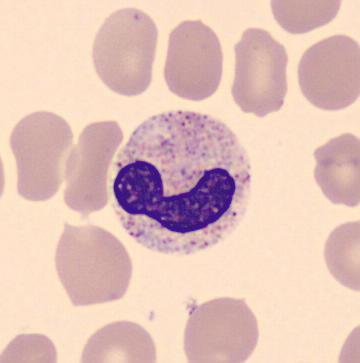 Preparation: Peripheral blood smear. Morphology consistent with a band neutrophil.